Automated cell imaging (CellaVision DM96) · peripheral blood film: 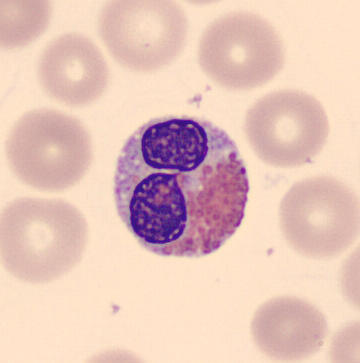
Eosinophilic granulocyte.